MGG-stained; bone marrow smear.
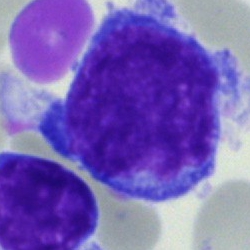Showing an immature lymphocyte.